Cropped around one cell. Bone marrow smear. 250×250 px:
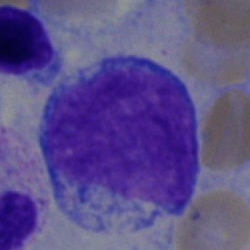
Q: Identify the cell.
A: Blast cell.